Brightfield microscopy, 40× oil immersion. Bone marrow smear: 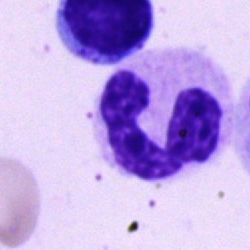Cell at the center identified as a polymorphonuclear neutrophil.